Image size 250×250. Bone marrow smear
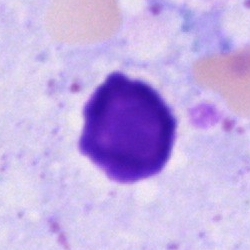
The classification is artifact.